Bone marrow aspirate smear.
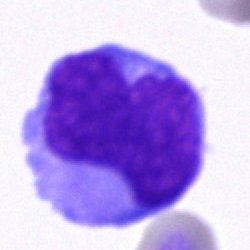The classification is blast cell.